250×250; MGG-stained; bone marrow smear:
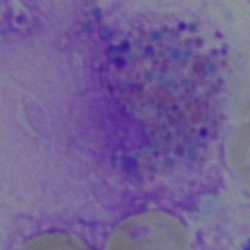 Cell at the center identified as an artefact.